Bone marrow smear:
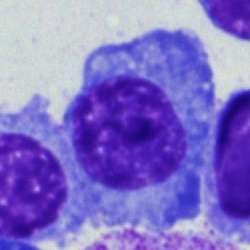
Plasmacyte.